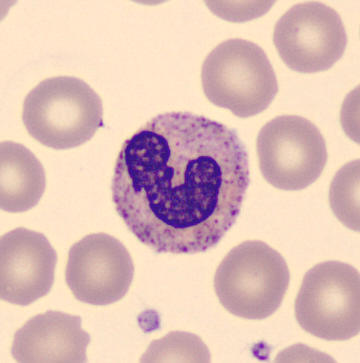 From a peripheral blood smear: a stab cell.